Bone marrow smear:
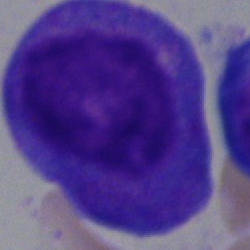

Specimen: bone marrow aspirate smear.
Cell type: progranulocyte.
Lineage: myeloid.